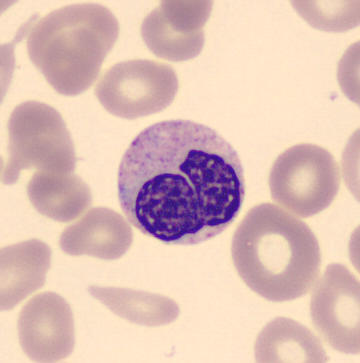

Image: Peripheral blood smear · cell of interest centered in the field. Morphology — metamyelocyte.